Pappenheim-stained. Bone marrow aspirate smear — 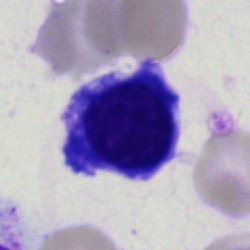Specimen: bone marrow aspirate smear.
Cell: erythroblast.
Lineage: erythroid.